40× oil immersion · bone marrow smear · May-Grünwald-Giemsa stain.
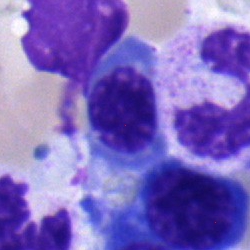
Impression — erythroblast.